Bone marrow smear; MGG-stained; cropped around one cell
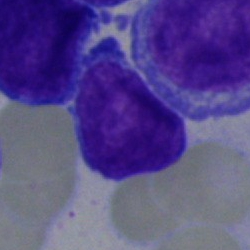 Cell type — blast cell.